Bone marrow aspirate smear
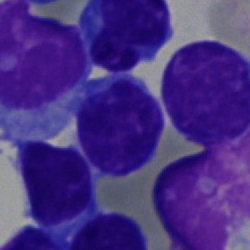

Cell at the center identified as a lymphocyte.